Bone marrow smear.
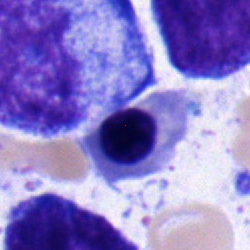
Specimen: bone marrow aspirate smear.
Cell: nucleated red blood cell.
Lineage: erythroid.